Bone marrow smear: 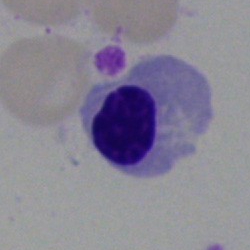

Morphology → erythroblast.